250×250; May-Grünwald-Giemsa stain; bone marrow smear.
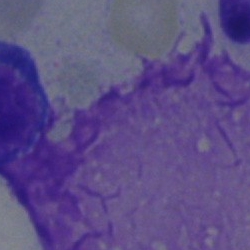
Q: What is shown here?
A: Artefact.